Single-cell crop. Pappenheim-stained. Bone marrow smear — 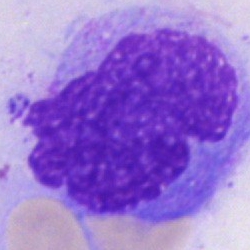 Showing an artefact.